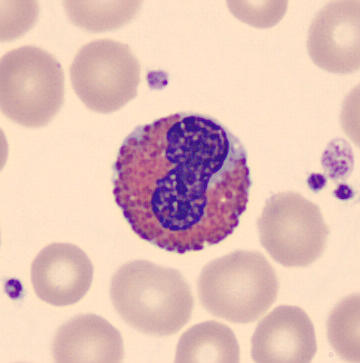

Image: CellaVision DM96 digital cell image. MGG stain. Peripheral blood film.
This is an eosinophil.